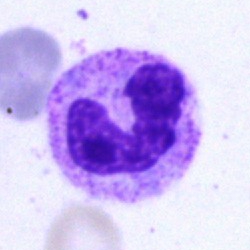 Morphological class: band-form neutrophil.